Bone marrow aspirate smear · single-cell crop
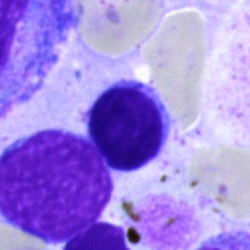

Q: Which cell type is shown here?
A: A lymphocyte.